Bone marrow aspirate smear; MGG-stained — 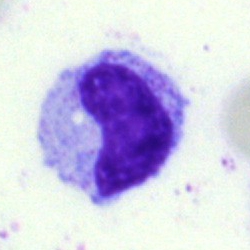

The cell shown is a band-form neutrophil.